Field centered on one cell; bone marrow smear
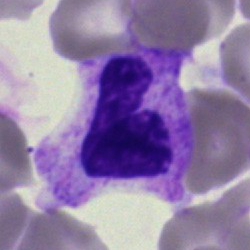

Specimen: bone marrow smear.
Cell: stab cell.
Lineage: myeloid.